Bone marrow smear
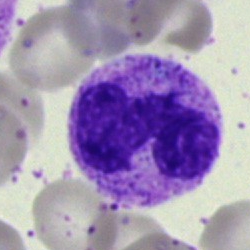
Q: What type of cell is this?
A: A band neutrophil.